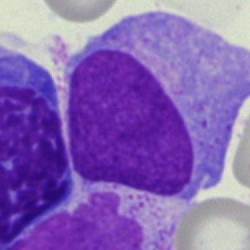
Bone marrow aspirate smear, cell at the center — blast.